Peripheral blood smear; 100× oil immersion, 14.14 px/µm:
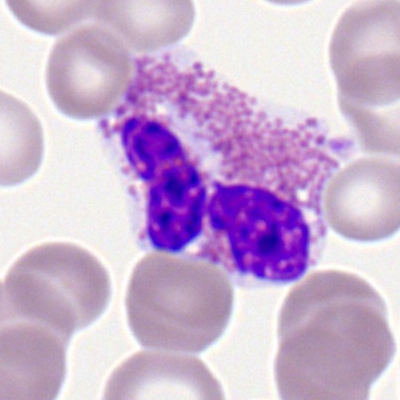

Q: What is shown here?
A: This is an eosinophil.